40× oil immersion; bone marrow aspirate smear: 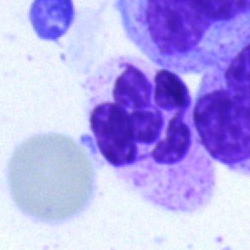 Q: Identify the cell.
A: This is a neutrophil (segmented).